May-Grünwald-Giemsa/Pappenheim stain. Single-cell crop. Bone marrow aspirate smear: 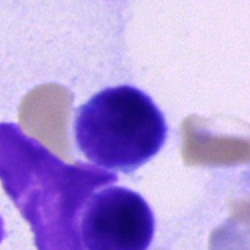This is a lymphocyte.